Bone marrow smear · brightfield microscopy, 40× oil immersion.
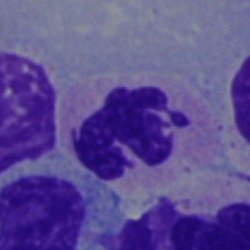
The morphological class is polymorphonuclear neutrophil.